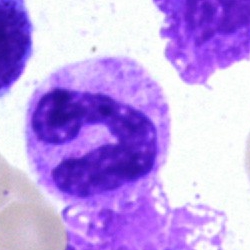

Morphology → stab cell.